Bone marrow aspirate smear; 250 by 250 pixels:
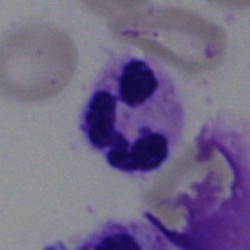

Cell at the center identified as a neutrophil (segmented).